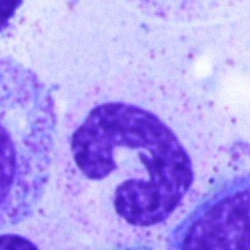Cell: segmented neutrophil.